Bone marrow smear.
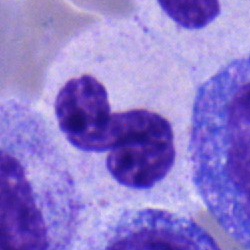
Q: What is shown here?
A: It is a band neutrophil.